Bone marrow smear — 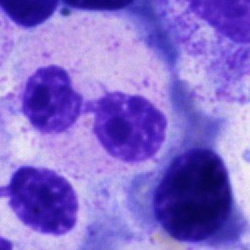

Showing a polymorphonuclear neutrophil.